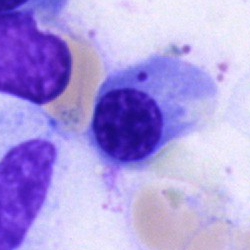Cell type = nucleated red blood cell.